Bone marrow aspirate smear: 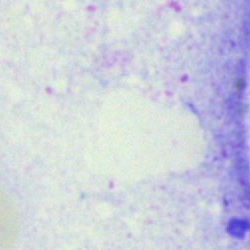Specimen: bone marrow smear.
Classification: artifact.